May-Grünwald-Giemsa stain · bone marrow aspirate smear
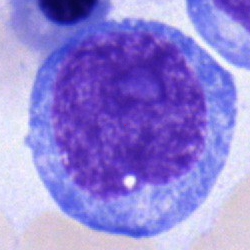
Specimen: bone marrow aspirate smear.
Morphological class: blast cell.